Bone marrow aspirate smear — 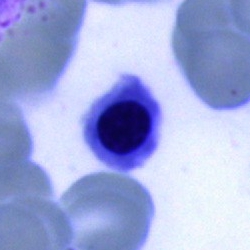

Specimen: bone marrow aspirate smear.
Morphological class: nucleated red cell.